Peripheral blood smear:
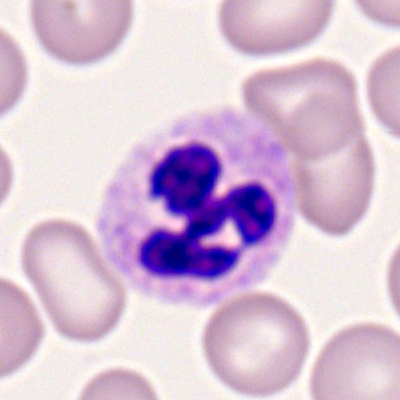

Morphological class = neutrophil (segmented).